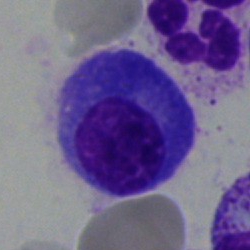
Morphological class — plasmacyte.